Romanowsky stain · image size 400×400 · peripheral blood smear: 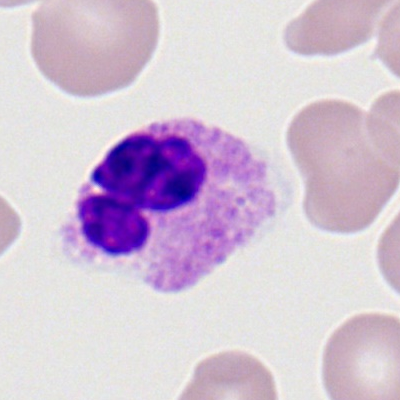 Specimen: peripheral blood film.
Classification: neutrophil (segmented).